Bone marrow smear:
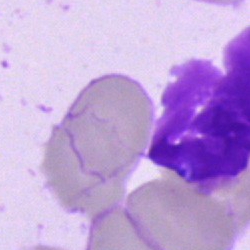 The classification is artifact.